Bone marrow aspirate smear
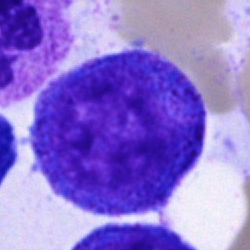
Q: What cell is this?
A: It is a promyelocyte.